Bone marrow smear; 40× objective, oil immersion; May-Grünwald-Giemsa stain — 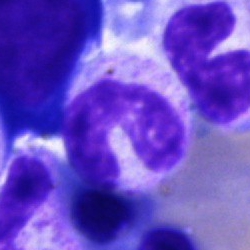Morphological class — stab cell.